400 by 400 pixels · peripheral blood film.
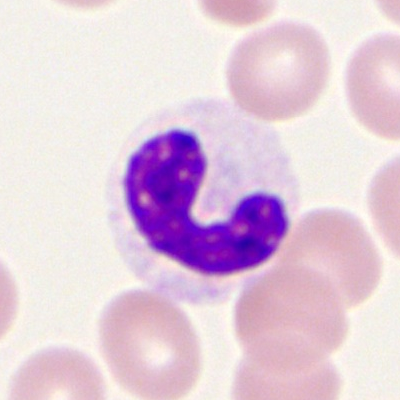The classification is band-form neutrophil.